May-Grünwald-Giemsa/Pappenheim stain. Bone marrow aspirate smear.
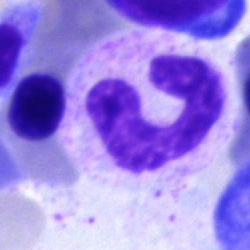

Q: What type of cell is this?
A: This is a stab cell.